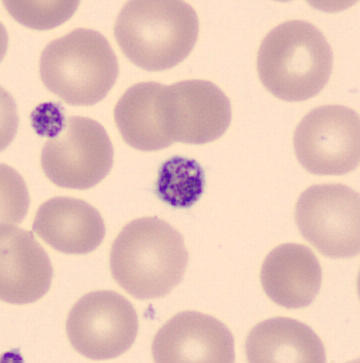

Preparation: Peripheral blood film.

Q: What is this?
A: This is a platelet.